Bone marrow aspirate smear — 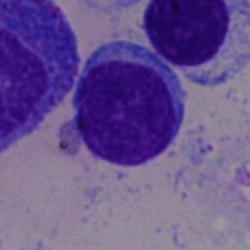 Morphological class = lymphocyte.